Bone marrow smear
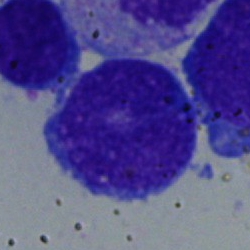 Q: What is shown here?
A: Blast.